Bone marrow aspirate smear
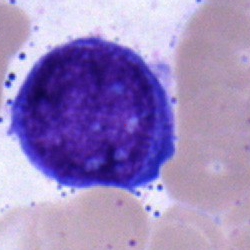 Q: Which cell type is shown here?
A: A blast.